Peripheral blood smear: 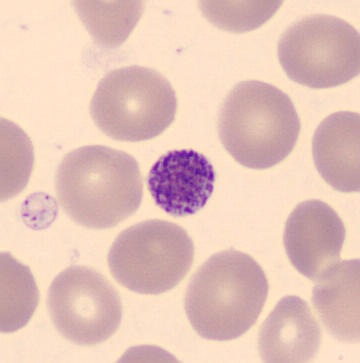 Q: What is shown here?
A: Platelet.